Cell of interest centered in the field; bone marrow smear — 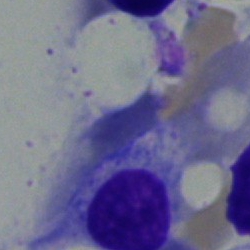 Classification: normoblast.